Bone marrow aspirate smear:
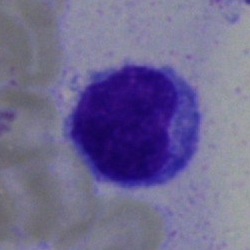
Classification = lymphocyte.